Pappenheim-stained. Bone marrow aspirate smear — 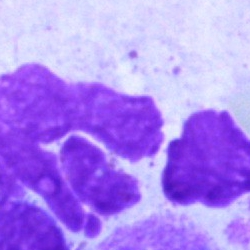The cell is artifact.